Bone marrow aspirate smear
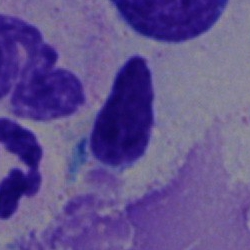Q: What cell is this?
A: It is a lymphocyte.